Bone marrow smear · single-cell crop
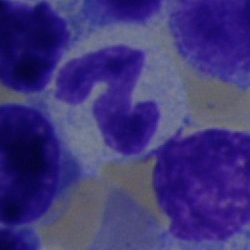
The cell is band-form neutrophil.